Bone marrow smear · field centered on one cell
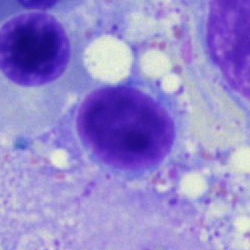Q: Identify the cell.
A: It is a lymphocyte.